Bone marrow smear:
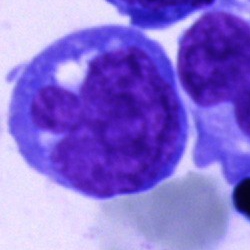Q: What type of cell is this?
A: Blast.